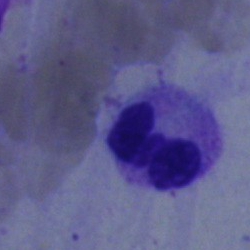

Morphological class = band neutrophil.